Bone marrow aspirate smear.
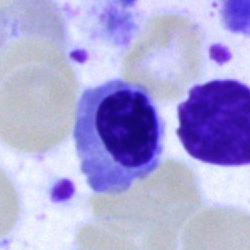 Cell type: normoblast.